Single-cell crop. Bone marrow aspirate smear. Image size 250×250: 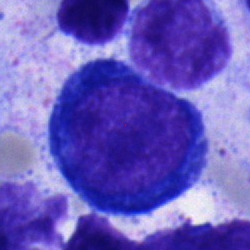Classification: pronormoblast.